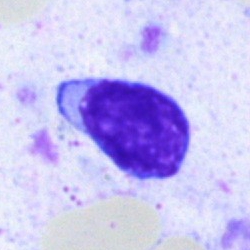 This is a lymphocyte.